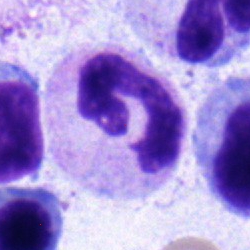

Specimen: bone marrow aspirate smear.
Cell: polymorphonuclear neutrophil.